Bone marrow smear.
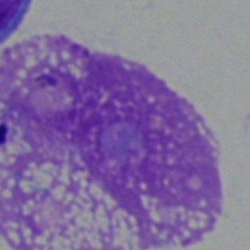Q: What is shown here?
A: Artifact.